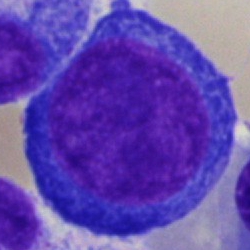

Q: Identify the cell.
A: This is a proerythroblast.